250 by 250 pixels · bone marrow aspirate smear — 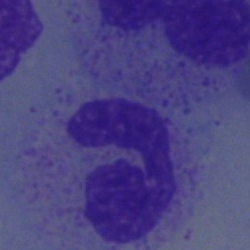

Morphological class = neutrophil (segmented).